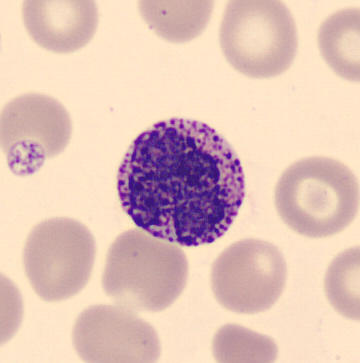 Showing a basophil.

Peripheral blood smear.